Bone marrow smear:
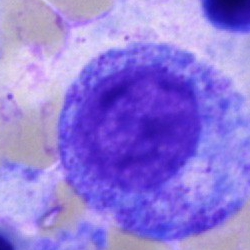 Morphology consistent with a promyelocyte.